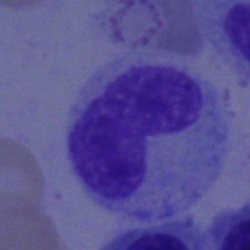
Q: What type of cell is this?
A: Band neutrophil.